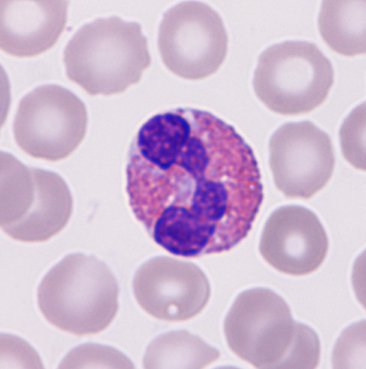 This is an eosinophilic granulocyte.

Peripheral blood film.